Bone marrow aspirate smear:
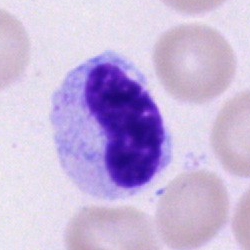
Q: What is shown here?
A: It is a stab cell.